Bone marrow smear · brightfield, 40× oil-immersion objective: 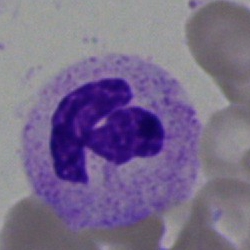

Specimen: bone marrow smear.
Cell type: neutrophil (segmented).